Bone marrow smear: 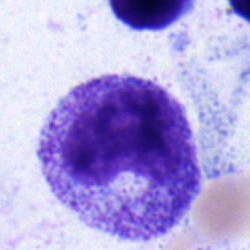
Progranulocyte.